Cropped around one cell. Bone marrow aspirate smear: 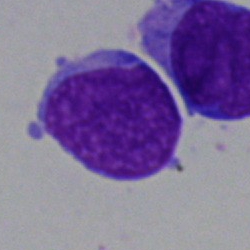 Classification = blast cell.